Bone marrow smear — 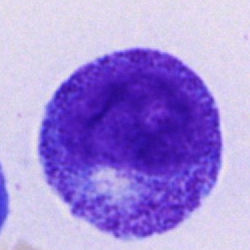

Cell at the center identified as a promyelocyte.